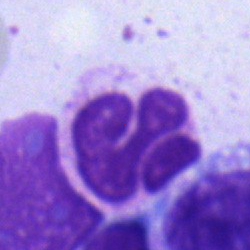
Showing a segmented neutrophil.